Bone marrow smear
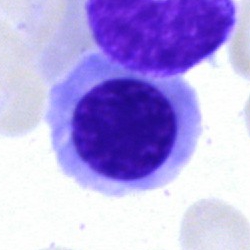

Specimen: bone marrow aspirate smear.
Morphological class: nucleated red blood cell.
Lineage: erythroid.